Bone marrow aspirate smear
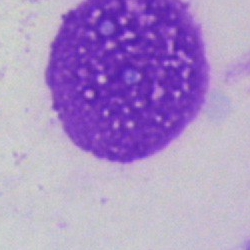 Classification = artifact.